Peripheral blood smear.
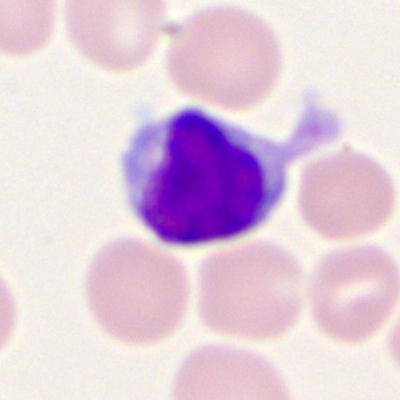
Q: What cell is this?
A: This is a lymphocyte.